Bone marrow smear. Single-cell crop. 250×250.
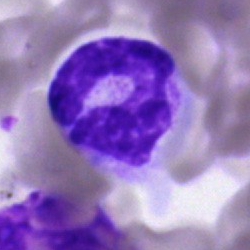Q: Which cell type is shown here?
A: This is a polymorphonuclear neutrophil.